Bone marrow aspirate smear: 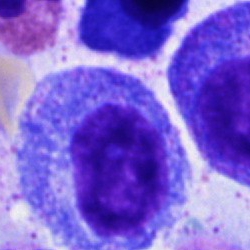 Plasmacyte.